Bone marrow aspirate smear:
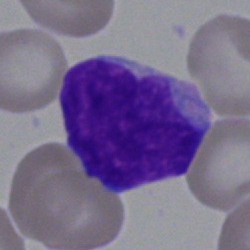 The classification is blast cell.